Bone marrow smear
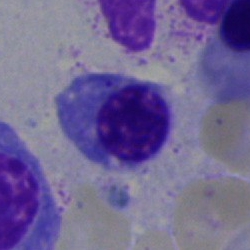 Showing an erythroblast.